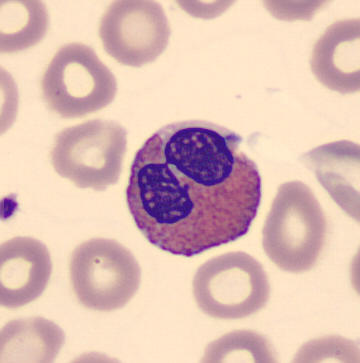
Peripheral blood smear. Morphology → eosinophilic granulocyte.